Peripheral blood film · 360×363:
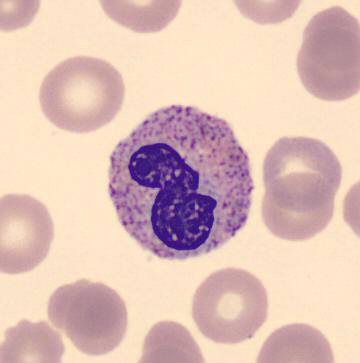 Band-form neutrophil.